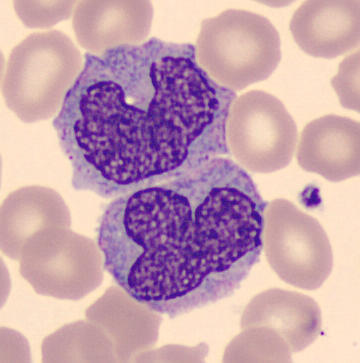
The morphological class is monocyte.
Image: Peripheral blood smear.